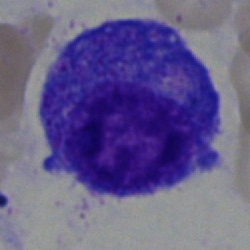

Specimen: bone marrow smear.
Morphological class: promyelocyte.